Bone marrow aspirate smear · Pappenheim-stained
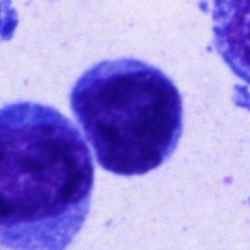
Morphological class: blast.